Bone marrow smear: 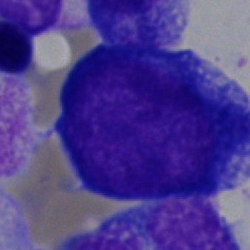 Cell at the center identified as a proerythroblast.